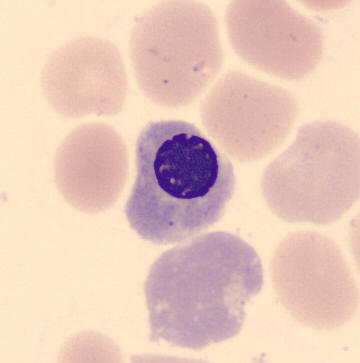Image size 360×363. Peripheral blood film. CellaVision DM96.

Morphological class — normoblast.